Bone marrow smear: 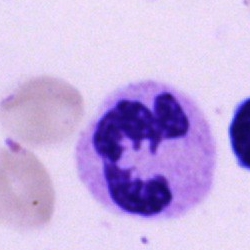Morphology — polymorphonuclear neutrophil.